Bone marrow aspirate smear — 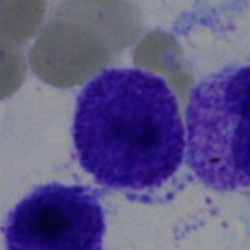Q: What is shown here?
A: It is an artefact.